Peripheral blood film · 400 by 400 pixels — 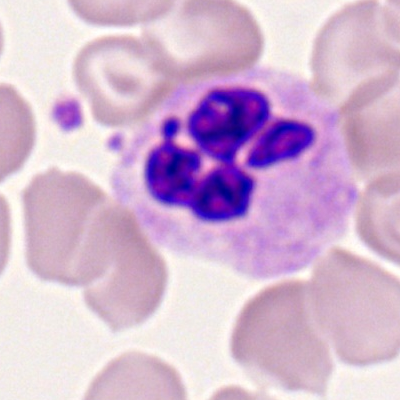

Q: What is shown here?
A: Polymorphonuclear neutrophil.